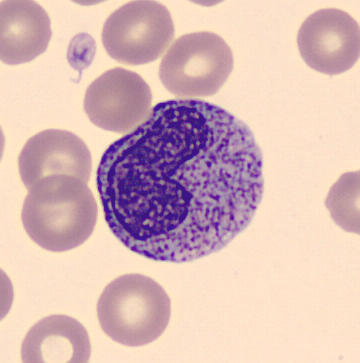

CellaVision DM96; peripheral blood smear. {"cell_type": "metamyelocyte", "lineage": "myeloid"}